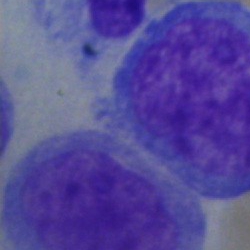
Blast.